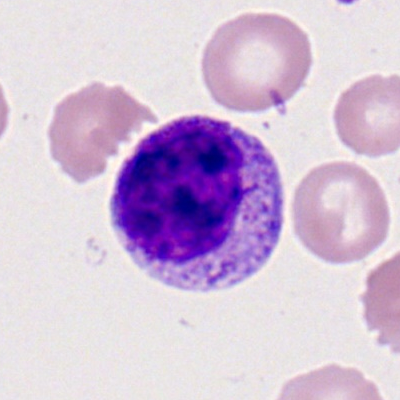 Q: What is the morphological classification of this cell?
A: Myelocyte.